Bone marrow aspirate smear — 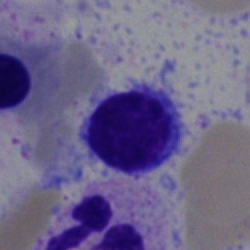

Q: What cell is this?
A: A lymphocyte.